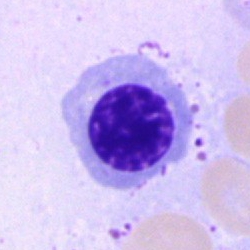
Impression — erythroblast.